Image size 250×250. May-Grünwald-Giemsa stain. Bone marrow aspirate smear
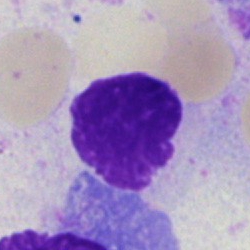
Q: What is shown here?
A: Artifact.